Romanowsky-type stain. Peripheral blood smear:
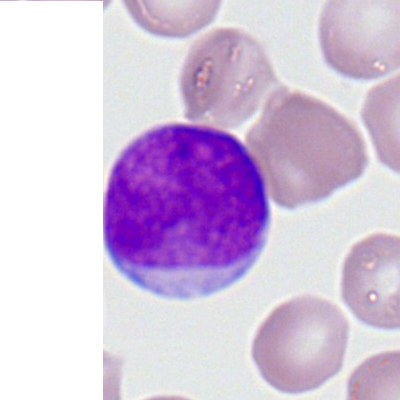Q: Which cell type is shown here?
A: It is a myeloid blast.